Bone marrow smear. Image size 250×250.
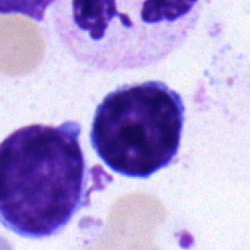

{"cell_type": "lymphocyte"}